May-Grünwald-Giemsa/Pappenheim stain · bone marrow aspirate smear:
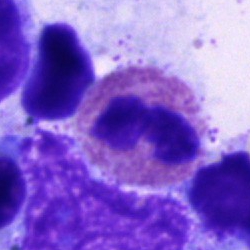

Eosinophilic granulocyte.